250 by 250 pixels; bone marrow aspirate smear — 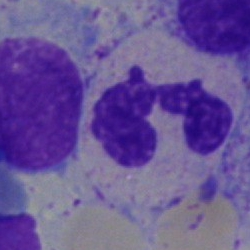 Cell type: segmented neutrophil.